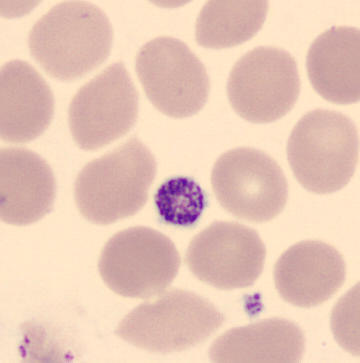 Identified as a platelet.

Preparation: Peripheral blood smear.